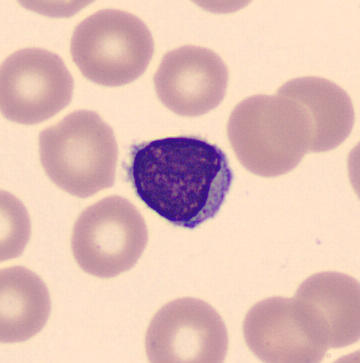Specimen: peripheral blood film.
Morphological class: lymphocyte.
Lineage: lymphoid.